250×250 px · bone marrow aspirate smear.
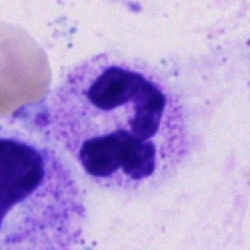 Segmented neutrophil.